400×400. Peripheral blood smear:
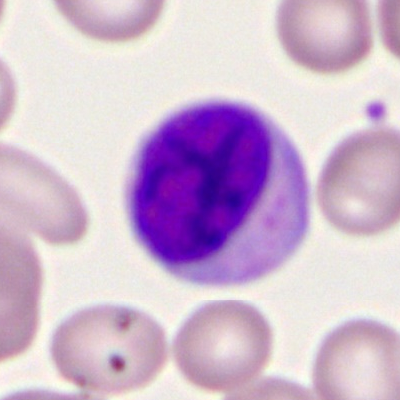 The cell type is lymphocyte.